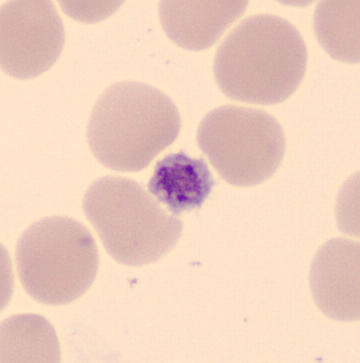

May-Grünwald-Giemsa-stained · peripheral blood film.
Impression — thrombocyte.